Bone marrow aspirate smear. Single-cell crop: 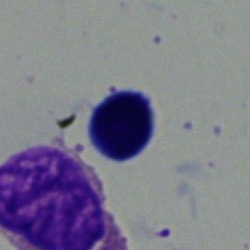Cell type — lymphocyte.